Peripheral blood film: 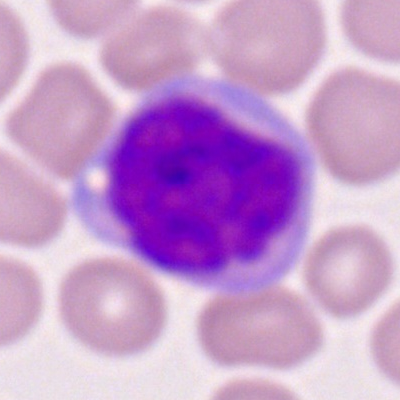
The cell shown is a monocyte.